Bone marrow aspirate smear
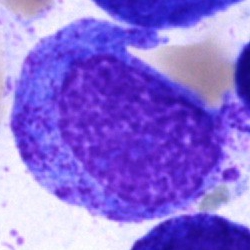Morphological class = progranulocyte.